Bone marrow smear — 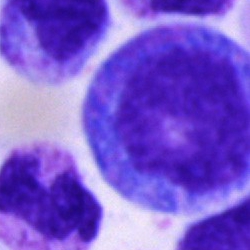

Specimen: bone marrow aspirate smear.
Cell: promyelocyte.